40× oil immersion. Bone marrow aspirate smear. Pappenheim-stained.
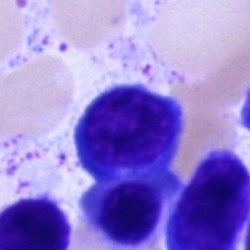

Classification: lymphocyte.